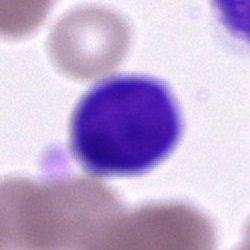Bone marrow smear showing a lymphocyte.